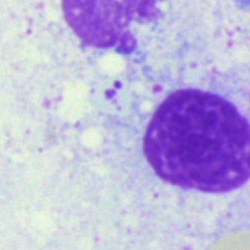
The cell shown is an artefact.